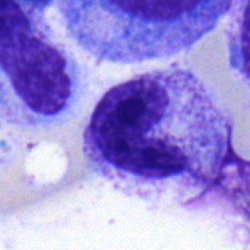 Specimen: bone marrow aspirate smear.
Classification: stab cell.
Lineage: myeloid.